Bone marrow aspirate smear
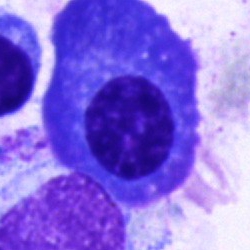

Specimen: bone marrow smear.
Morphological class: plasmacyte.
Lineage: lymphoid.